Bone marrow smear; MGG-stained
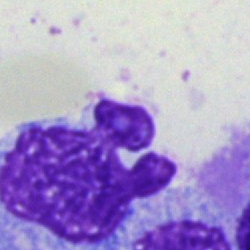

Specimen: bone marrow smear.
Morphological class: artefact.